Bone marrow aspirate smear; 250×250 px.
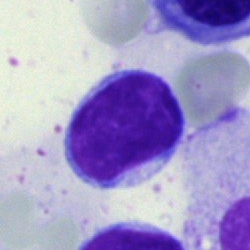

Cell at the center identified as a lymphocyte.